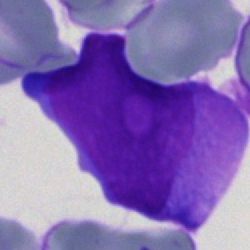
Morphology — blast cell.